Bone marrow smear:
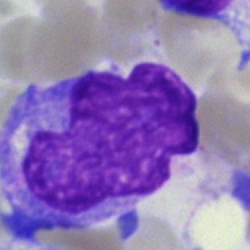Specimen: bone marrow aspirate smear.
Cell: artefact.